Bone marrow aspirate smear.
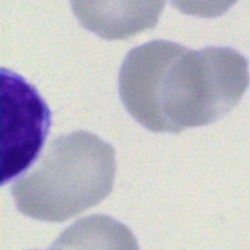
Showing an artifact.